Bone marrow smear
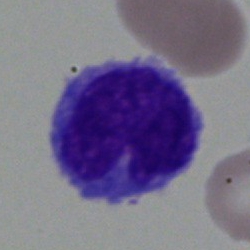Monocyte.